Bone marrow smear.
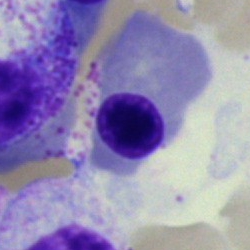Cell type: nucleated red cell.